MGG-stained. Cropped around one cell. Bone marrow smear — 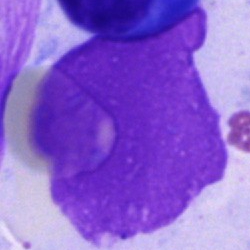

Morphology — artefact.